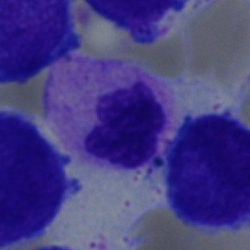 A segmented neutrophil.